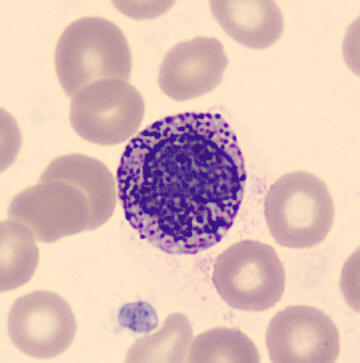 Q: Identify the cell.
A: Basophil.
Acquisition: Peripheral blood smear.